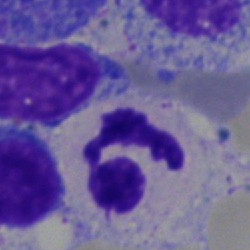Cell type = segmented neutrophil.